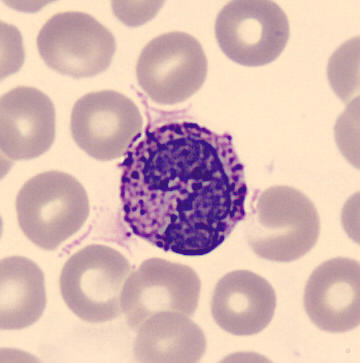

From a peripheral blood smear: a basophil.